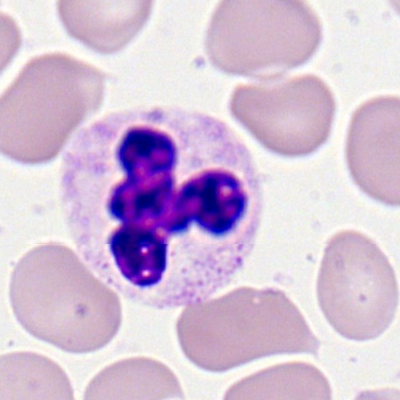

Cell type: segmented neutrophil.